Peripheral blood film:
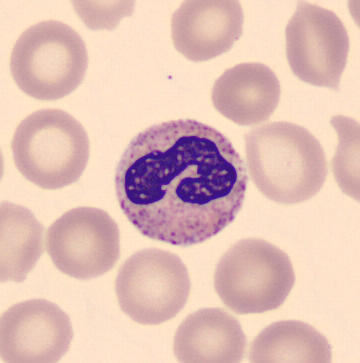Q: What is shown here?
A: A band-form neutrophil.